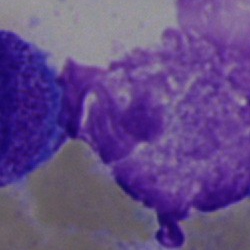Specimen: bone marrow aspirate smear.
Classification: artifact.